Bone marrow aspirate smear: 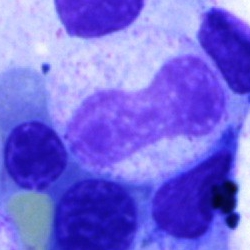

{"cell_type": "stab cell", "lineage": "myeloid"}